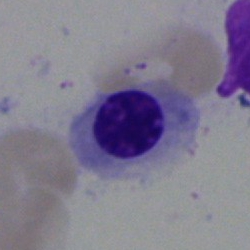
Q: What type of cell is this?
A: Erythroblast.